Bone marrow smear · brightfield microscopy, 40× oil immersion · MGG-stained.
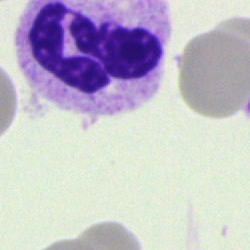
The cell type is neutrophil (segmented).